Bone marrow aspirate smear:
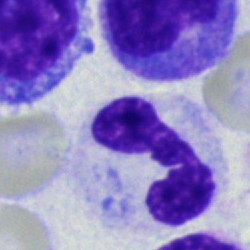This is a segmented neutrophil.